Bone marrow smear
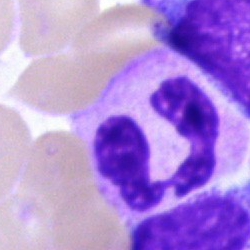Specimen: bone marrow aspirate smear.
Cell: neutrophil (segmented).